Bone marrow smear: 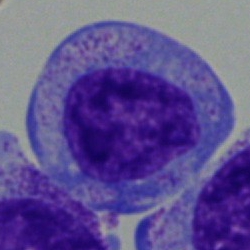
Morphological class — promyelocyte.